Bone marrow aspirate smear. 250×250: 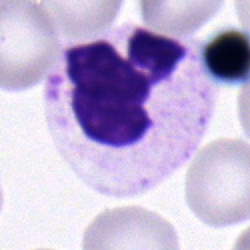 Q: Identify the cell.
A: Segmented neutrophil.